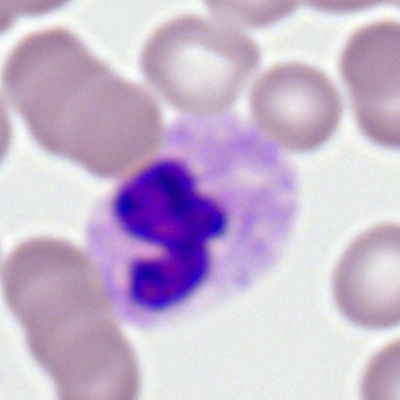
Q: What is shown here?
A: Neutrophil (segmented).